Bone marrow smear.
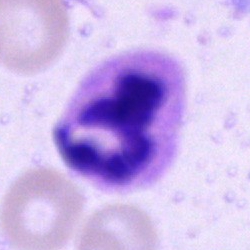

Specimen: bone marrow aspirate smear.
Cell type: polymorphonuclear neutrophil.
Lineage: myeloid.